Bone marrow smear:
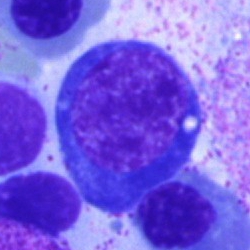
Cell — erythroblast.